40× objective, oil immersion. Bone marrow smear. MGG-stained:
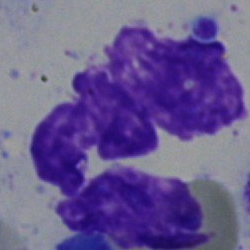

Cell: artifact.